Bone marrow smear — 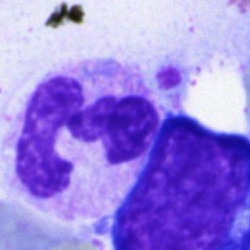 Cell = polymorphonuclear neutrophil.